Bone marrow smear; MGG-stained — 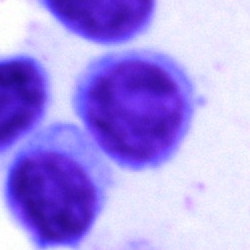Morphological class: lymphocyte.